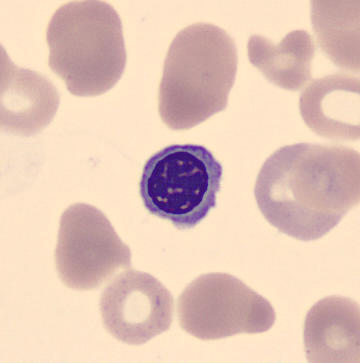 Preparation: Peripheral blood film.
Q: What type of cell is this?
A: This is an erythroblast.